Bone marrow smear: 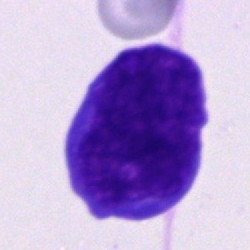

Blast.